Bone marrow aspirate smear · brightfield microscopy, 40× oil immersion
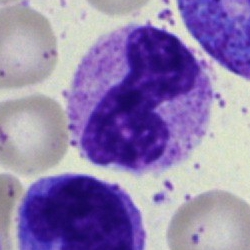 A stab cell.